Bone marrow smear; brightfield, 40× oil-immersion objective
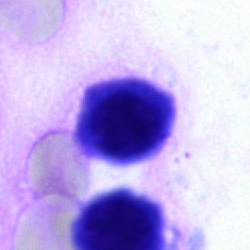
Cell type = nucleated red blood cell.